40× oil immersion · bone marrow smear · image size 250×250 — 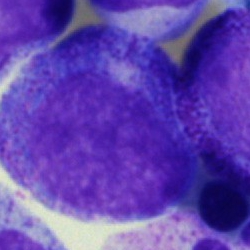Specimen: bone marrow smear.
Cell: progranulocyte.
Lineage: myeloid.